Bone marrow smear — 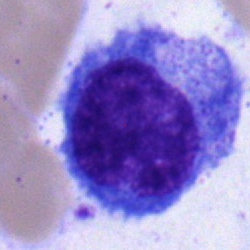
Cell at the center identified as a blast.